Bone marrow aspirate smear
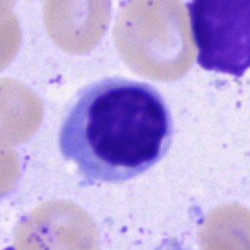

This is a nucleated red cell.